Bone marrow aspirate smear:
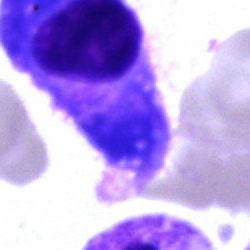 Morphological class: plasmacyte.